Field centered on one cell. 40× objective, oil immersion. Bone marrow smear: 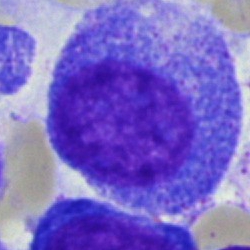Showing a progranulocyte.